Bone marrow smear.
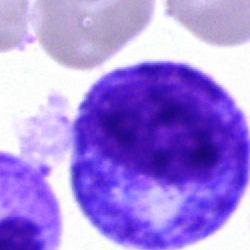Q: What is the morphological classification of this cell?
A: It is a progranulocyte.